Bone marrow smear:
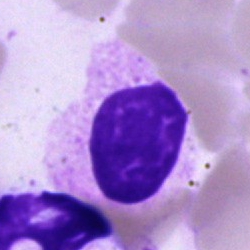 The cell is artefact.